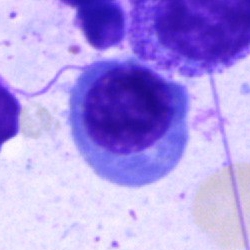 A nucleated red blood cell.